Bone marrow smear.
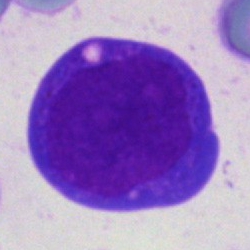 Cell at the center identified as a blast.